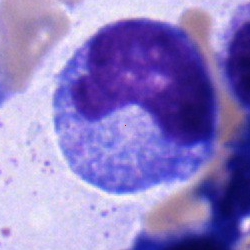 Single-cell crop from a bone marrow smear: promyelocyte.